Bone marrow aspirate smear; May-Grünwald-Giemsa stain; 250×250: 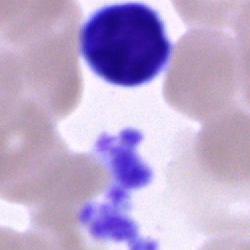

Lymphocyte.